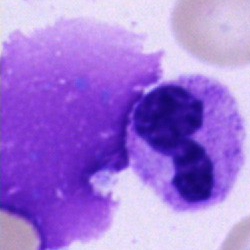 Cell type — neutrophil (segmented).